Brightfield microscopy, 40× oil immersion. Bone marrow aspirate smear:
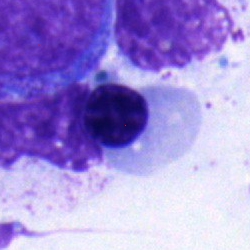

Classification: normoblast.